Bone marrow aspirate smear — 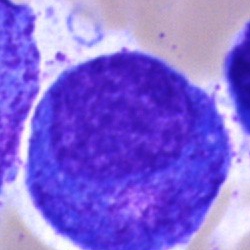Specimen: bone marrow aspirate smear.
Cell: progranulocyte.
Lineage: myeloid.